Bone marrow aspirate smear: 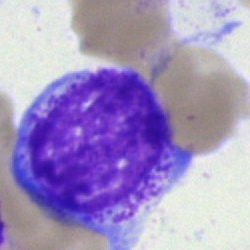
The cell is promyelocyte.